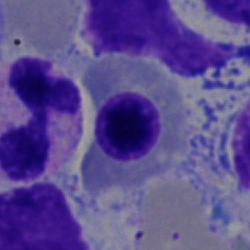

Q: What is shown here?
A: An erythroblast.